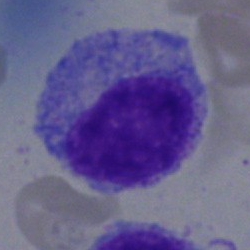
Q: What is the morphological classification of this cell?
A: Myelocyte.